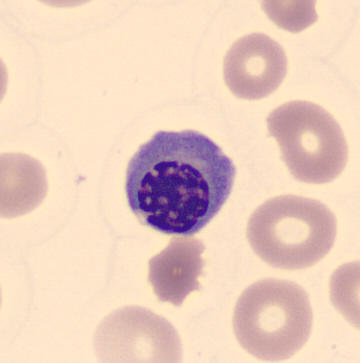 Q: Identify the cell.
A: It is an erythroblast.